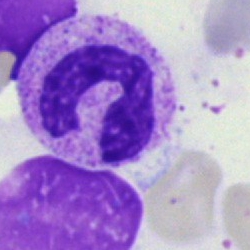 The cell shown is a segmented neutrophil.